Bone marrow aspirate smear:
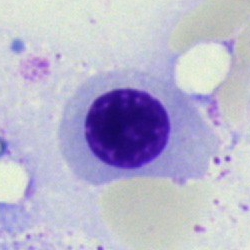

Specimen: bone marrow aspirate smear.
Cell type: nucleated red blood cell.
Lineage: erythroid.